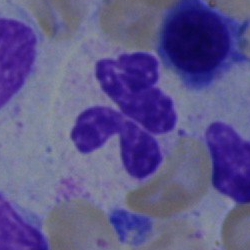 {"cell_type": "polymorphonuclear neutrophil", "lineage": "myeloid"}